Bone marrow smear · single-cell crop
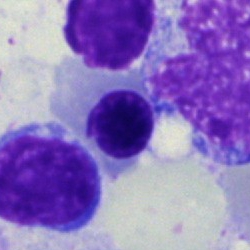 Q: What type of cell is this?
A: It is a nucleated red blood cell.